May-Grünwald-Giemsa stain; bone marrow smear; 40× oil immersion
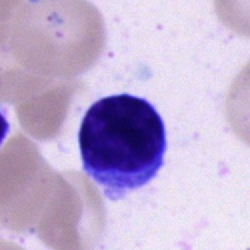 Specimen: bone marrow smear.
Cell type: lymphocyte.